Bone marrow aspirate smear:
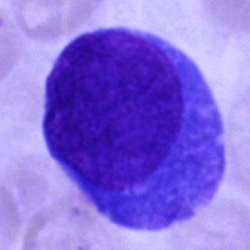 Q: What cell is this?
A: A blast.